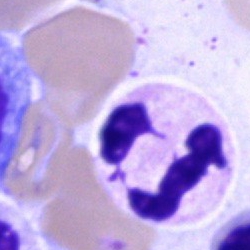 Impression → segmented neutrophil.